Bone marrow smear: 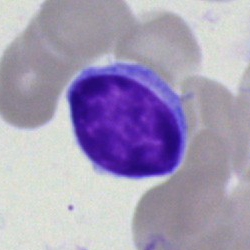 {"cell_type": "lymphocyte", "lineage": "lymphoid"}